250×250 · field centered on one cell · bone marrow aspirate smear.
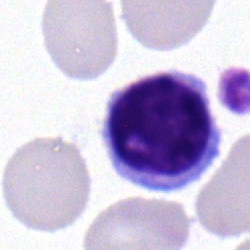 Q: What type of cell is this?
A: This is a lymphocyte.